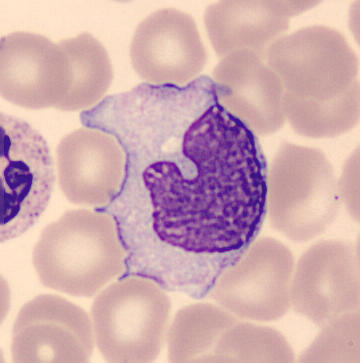 Specimen: peripheral blood smear.
Cell type: monocyte.
Lineage: myeloid.
Acquisition: CellaVision DM96 digital cell image.